Bone marrow aspirate smear.
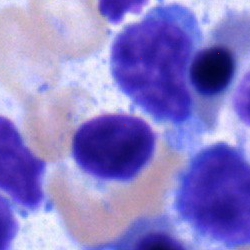
Morphological class: lymphocyte.